Bone marrow aspirate smear.
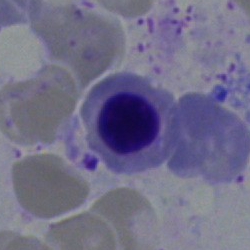

Showing an erythroblast.